Bone marrow smear:
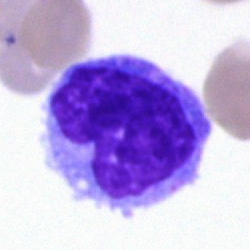Morphology → monocyte.